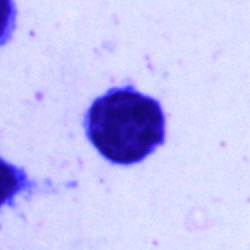
Morphology consistent with a lymphocyte.